250×250. Bone marrow smear
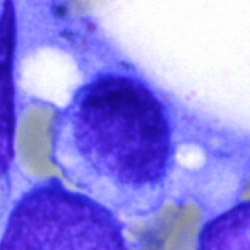 Impression → artifact.